Bone marrow aspirate smear. MGG-stained
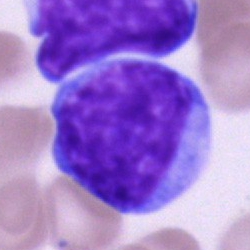Cell at the center identified as a blast.